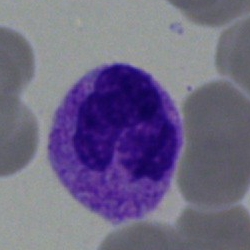

Impression — segmented neutrophil.